Bone marrow smear
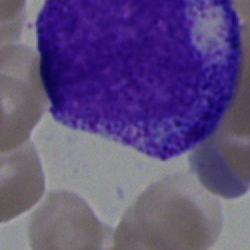 A promyelocyte.